Bone marrow smear — 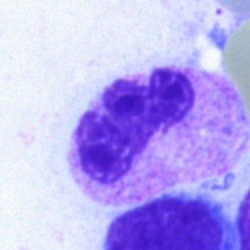This is a polymorphonuclear neutrophil.